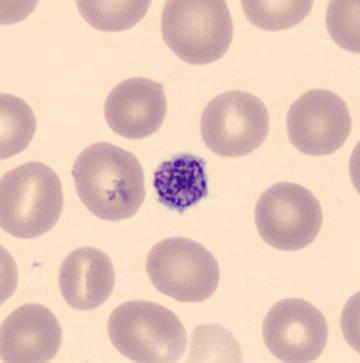
Preparation: 360×363 px · peripheral blood smear.

Q: What is shown here?
A: Platelet.